Bone marrow aspirate smear: 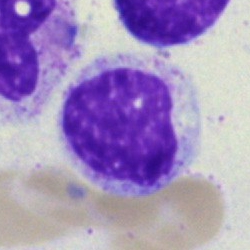 A myelocyte.